Bone marrow smear — 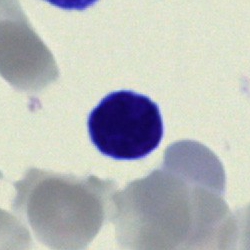

Q: Which cell type is shown here?
A: Lymphocyte.